Bone marrow smear
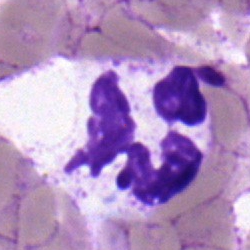Morphology consistent with a polymorphonuclear neutrophil.